Bone marrow aspirate smear.
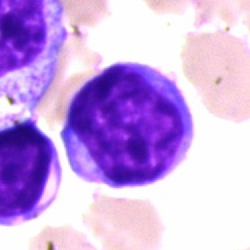Q: What cell is this?
A: This is a lymphocyte.